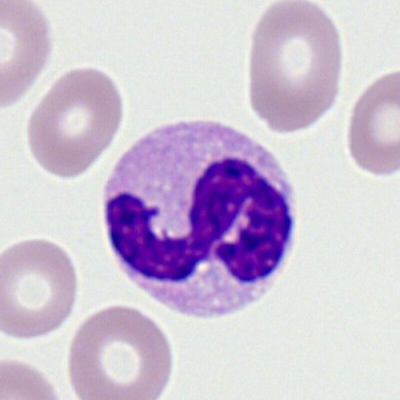

Morphology consistent with a neutrophil (segmented).